Bone marrow aspirate smear; brightfield, 40× oil-immersion objective:
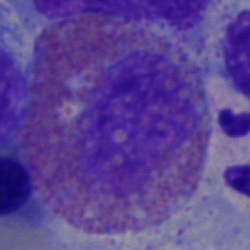 Morphological class: eosinophilic granulocyte.